Bone marrow smear:
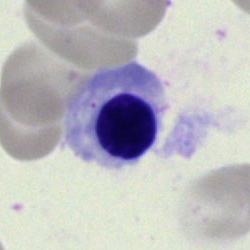
The morphological class is nucleated red blood cell.